Bone marrow smear: 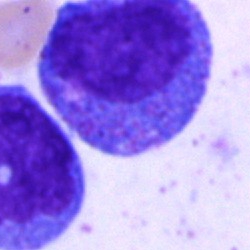
The cell shown is a progranulocyte.